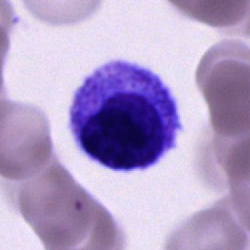

Impression — unidentifiable cell.